Peripheral blood film — 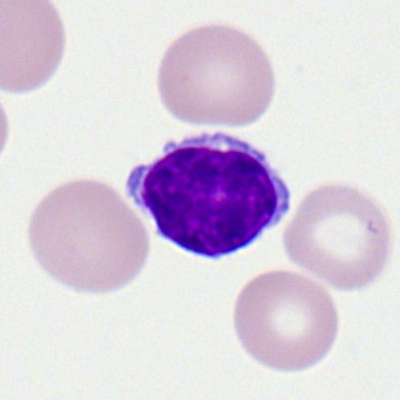
Classification = lymphocyte.